Peripheral blood smear
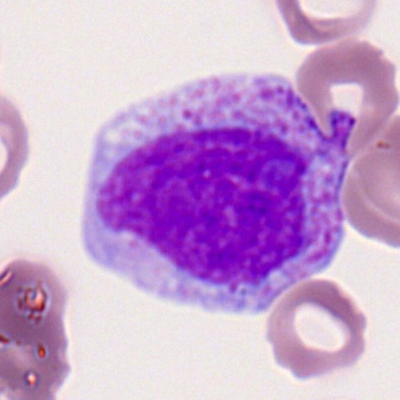

Cell at the center identified as a myelocyte.